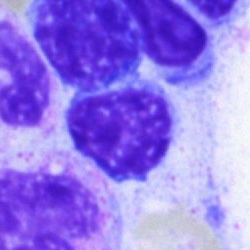
Cell — lymphocyte.